Brightfield microscopy, 40× oil immersion · bone marrow aspirate smear · Pappenheim-stained — 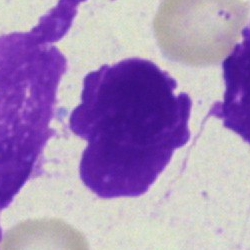

Morphology consistent with an artifact.